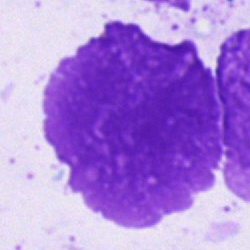
Cell type: artifact.